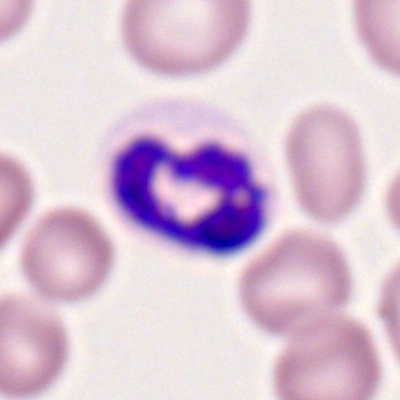Q: What is the morphological classification of this cell?
A: This is a polymorphonuclear neutrophil.